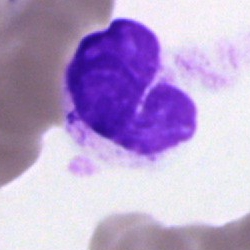

Morphological class — artifact.